Bone marrow aspirate smear; 250×250 px: 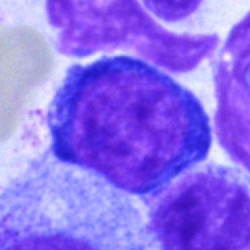 Q: Identify the cell.
A: This is a normoblast.